Bone marrow aspirate smear: 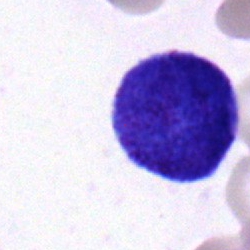
Specimen: bone marrow smear.
Morphological class: blast.